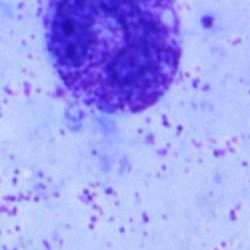
Q: What is shown here?
A: This is an artefact.